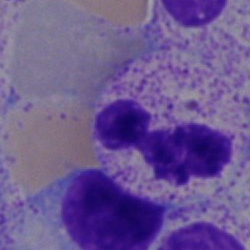Morphology consistent with a segmented neutrophil.